Image size 250×250; bone marrow aspirate smear; 40× objective, oil immersion.
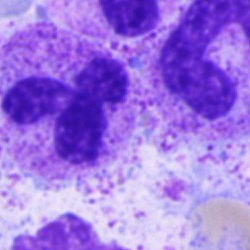
A polymorphonuclear neutrophil.